Bone marrow smear:
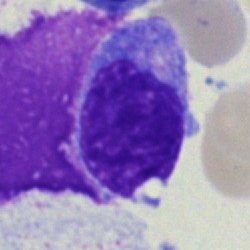Q: What is shown here?
A: A monocyte.